Bone marrow aspirate smear. MGG-stained: 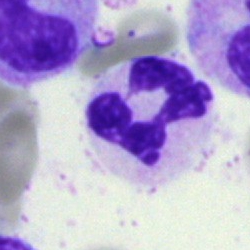Morphology → neutrophil (segmented).